Bone marrow aspirate smear; 250×250; Pappenheim-stained: 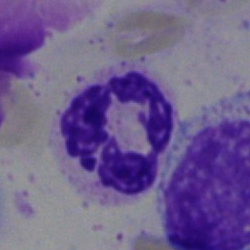Q: Which cell type is shown here?
A: Segmented neutrophil.